Bone marrow smear:
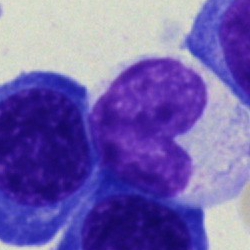Morphology → metamyelocyte.